250 by 250 pixels; bone marrow aspirate smear; brightfield microscopy, 40× oil immersion
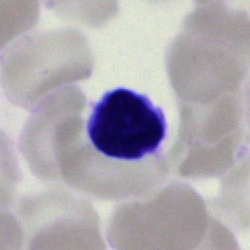 Q: What type of cell is this?
A: It is a lymphocyte.